Bone marrow aspirate smear.
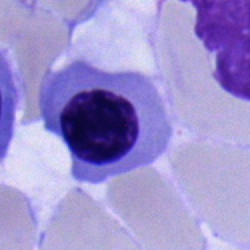This is a normoblast.